Brightfield microscopy, 40× oil immersion · Pappenheim-stained · bone marrow smear
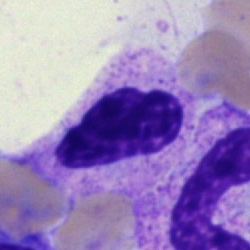 Morphology consistent with a segmented neutrophil.